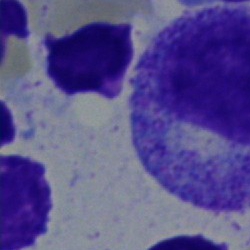Q: Which cell type is shown here?
A: This is a progranulocyte.